Bone marrow aspirate smear; 40× objective, oil immersion
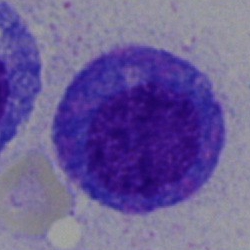 Specimen: bone marrow smear.
Morphological class: promyelocyte.